Bone marrow aspirate smear — 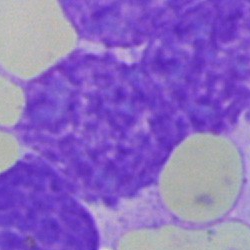Morphology — artefact.